Peripheral blood film
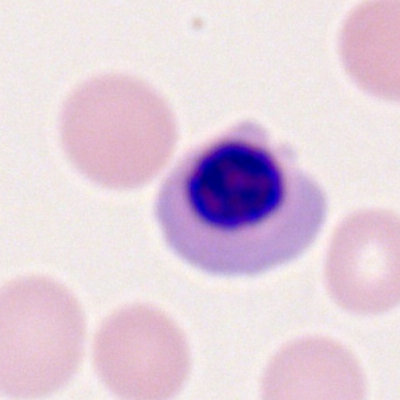 Showing a nucleated red blood cell.